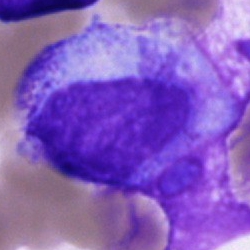Q: What type of cell is this?
A: Progranulocyte.